Bone marrow aspirate smear:
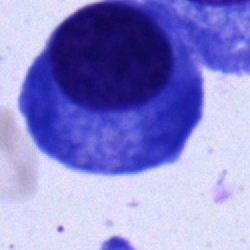

Q: What is shown here?
A: It is a plasma cell.